Bone marrow aspirate smear: 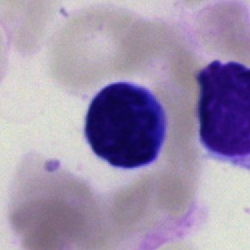
Cell type = lymphocyte.